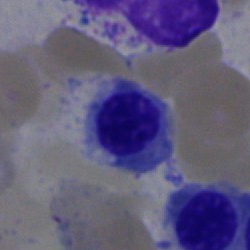
Specimen: bone marrow aspirate smear.
Morphological class: nucleated red cell.
Lineage: erythroid.